Bone marrow aspirate smear — 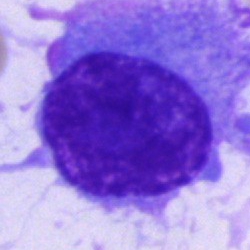Impression — plasma cell.